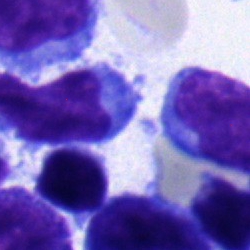
This is a lymphocyte.